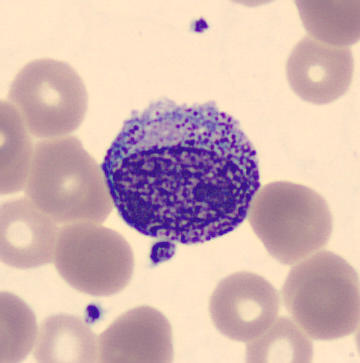Morphological class: myelocyte.

Preparation: Peripheral blood film.